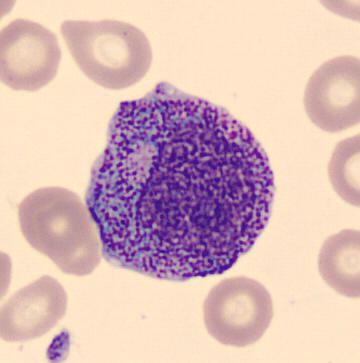Single-cell crop from a peripheral blood smear: progranulocyte.